Bone marrow aspirate smear.
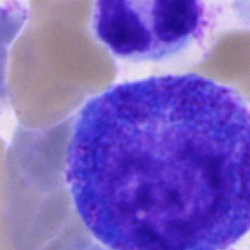The cell shown is a progranulocyte.